Cell of interest centered in the field; peripheral blood film:
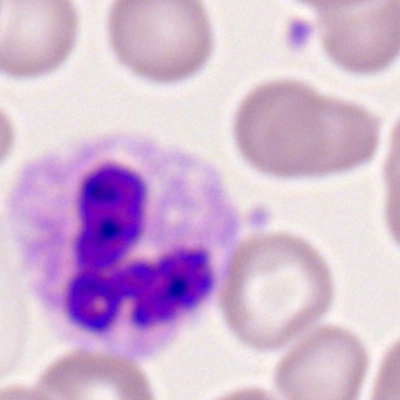

Impression — neutrophil (segmented).